Bone marrow aspirate smear. Pappenheim-stained
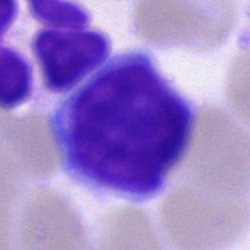 Q: What is shown here?
A: Unidentifiable cell.